Bone marrow smear · 40× objective, oil immersion: 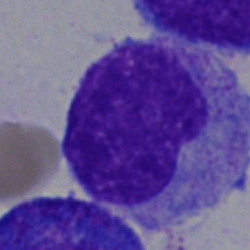 This is a monocyte.